Bone marrow aspirate smear
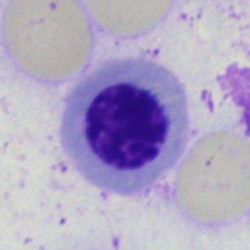

Cell type — normoblast.